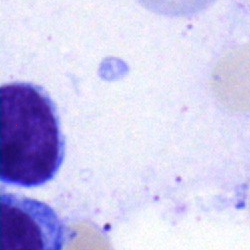 Morphology consistent with a lymphocyte.